Bone marrow aspirate smear.
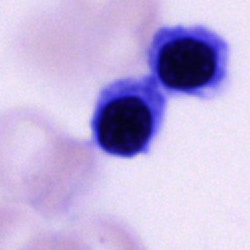 An unidentifiable cell.